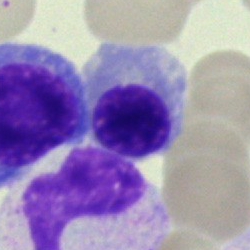

Morphology → nucleated red blood cell.